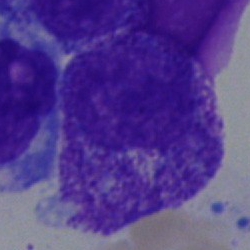
This is a myelocyte.